Bone marrow aspirate smear.
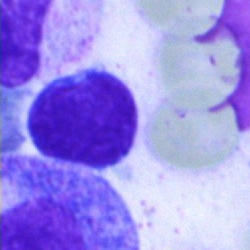 Cell at the center identified as a lymphocyte.